250×250 · bone marrow smear · field centered on one cell — 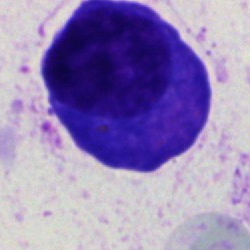

This is a plasma cell.